Peripheral blood film
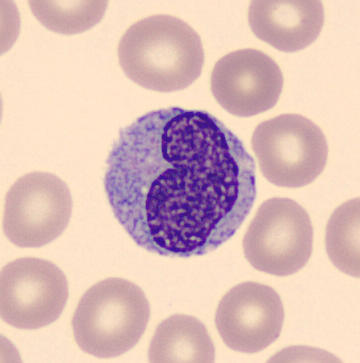

Showing a monocyte.